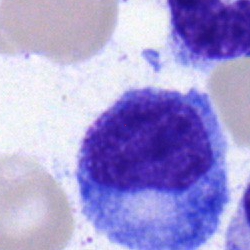
Q: What cell is this?
A: A progranulocyte.